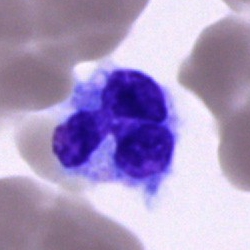

Q: What is the morphological classification of this cell?
A: Monocyte.